Bone marrow smear. Field centered on one cell. 40× oil immersion
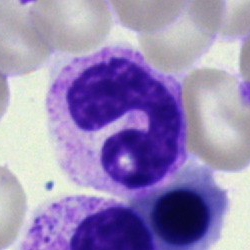

Morphology consistent with a neutrophil (band).